Single-cell crop; bone marrow aspirate smear: 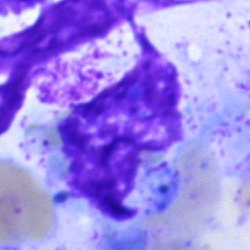

Morphological class = artefact.